Bone marrow aspirate smear:
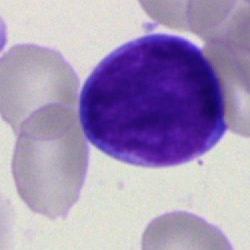

Morphology → lymphocyte.